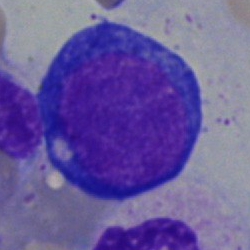
The classification is pronormoblast.